Bone marrow aspirate smear · field centered on one cell · May-Grünwald-Giemsa/Pappenheim stain
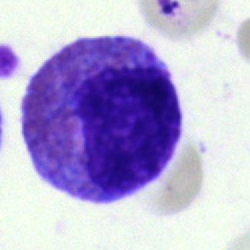Showing an eosinophil.